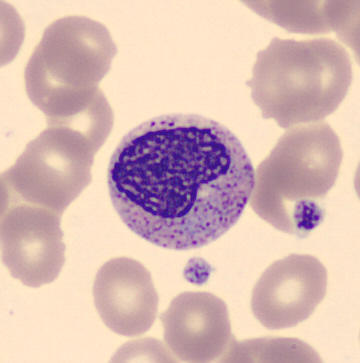 Specimen: peripheral blood film.
Cell: metamyelocyte.
Lineage: myeloid.